Pappenheim-stained; bone marrow smear; 40× objective, oil immersion — 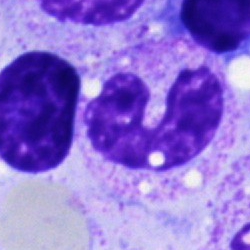

Morphology — stab cell.